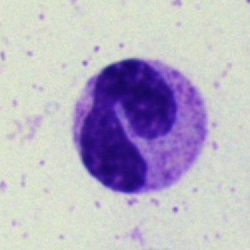

The cell is polymorphonuclear neutrophil.